Bone marrow smear — 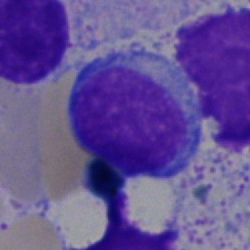 Specimen: bone marrow aspirate smear.
Classification: lymphocyte.
Lineage: lymphoid.